Bone marrow smear: 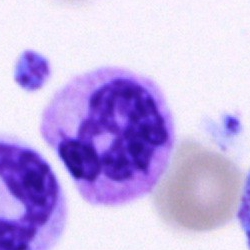This is a polymorphonuclear neutrophil.